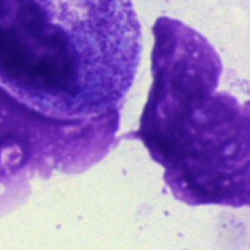
Morphology → artifact.